Bone marrow smear
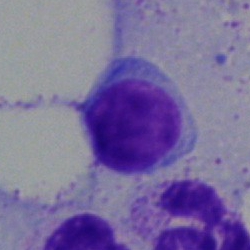Morphological class — lymphocyte.